Bone marrow aspirate smear: 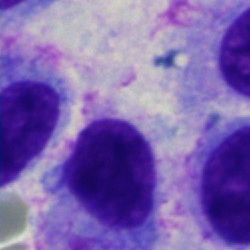The classification is hairy cell.